Bone marrow aspirate smear · brightfield, 40× oil-immersion objective: 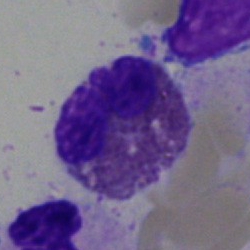Showing an eosinophil.